Pappenheim-stained; bone marrow smear.
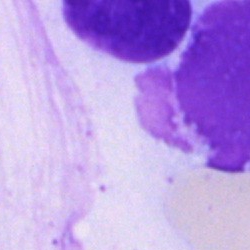 Morphology → artifact.